Bone marrow smear · image size 250×250 · brightfield, 40× oil-immersion objective
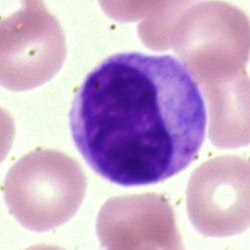

Specimen: bone marrow aspirate smear.
Classification: metamyelocyte.
Lineage: myeloid.